Bone marrow aspirate smear:
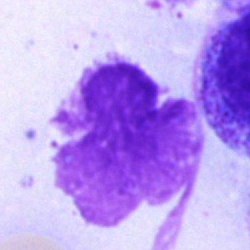
An artefact.